Bone marrow aspirate smear. 250×250 px. Brightfield microscopy, 40× oil immersion: 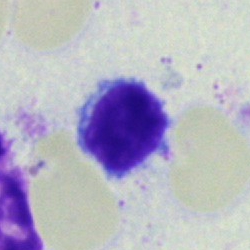
Morphological class: lymphocyte.